Peripheral blood film:
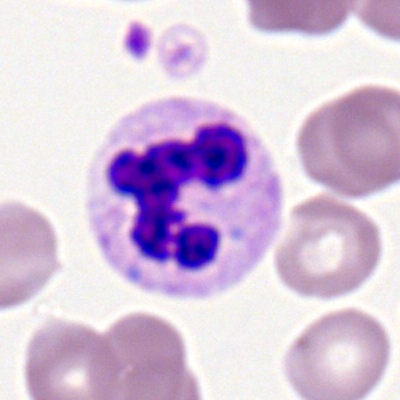

Cell type — segmented neutrophil.